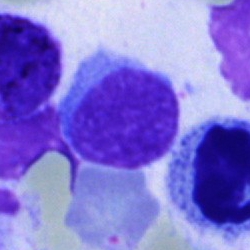

Specimen: bone marrow smear.
Cell type: lymphocyte.
Lineage: lymphoid.